Bone marrow smear:
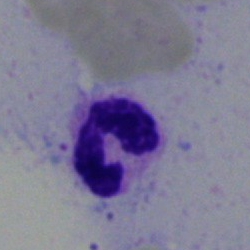

The cell is polymorphonuclear neutrophil.